Bone marrow smear
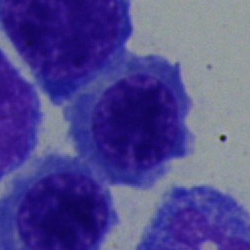
Specimen: bone marrow smear.
Cell type: nucleated red blood cell.